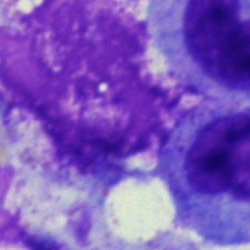Morphology — artifact.